Bone marrow aspirate smear — 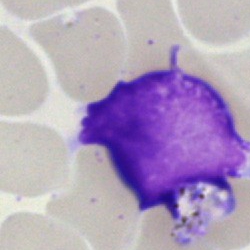Classification = lymphocyte.